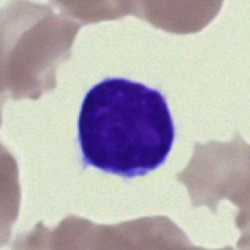

Q: What type of cell is this?
A: Lymphocyte.